40× objective, oil immersion · bone marrow smear · May-Grünwald-Giemsa stain: 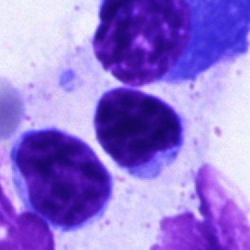

Specimen: bone marrow smear.
Morphological class: lymphocyte.
Lineage: lymphoid.